Bone marrow aspirate smear. Single-cell crop.
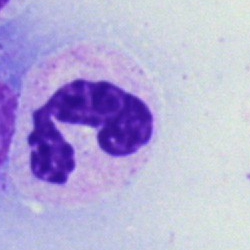The cell shown is a polymorphonuclear neutrophil.